Bone marrow aspirate smear: 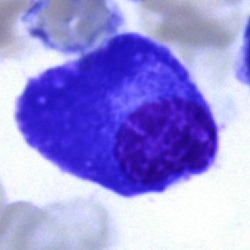

Q: What type of cell is this?
A: It is a plasmacyte.